Bone marrow smear
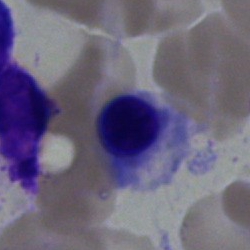
{"cell_type": "erythroblast", "lineage": "erythroid"}